Bone marrow aspirate smear: 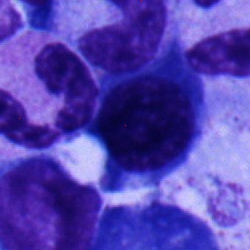
Plasma cell.